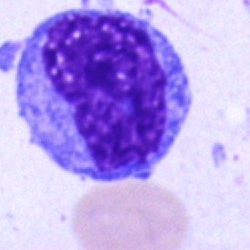

Cell — blast.